Peripheral blood film: 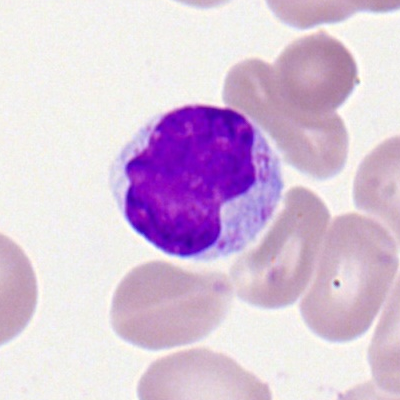
Morphological class = lymphocyte.